Bone marrow aspirate smear. Pappenheim-stained: 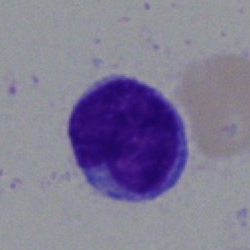Morphology → lymphocyte.